Peripheral blood smear — 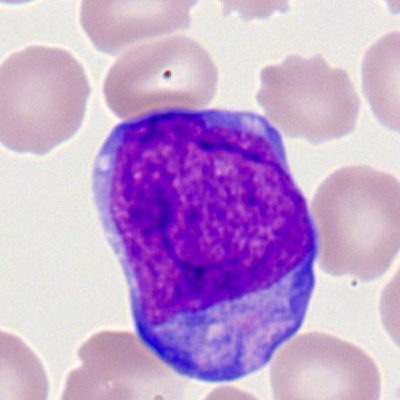
Cell = myeloid blast.